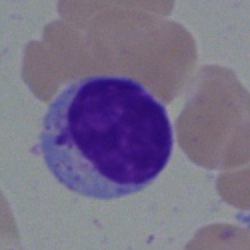

Specimen: bone marrow smear.
Classification: lymphocyte.
Lineage: lymphoid.